Bone marrow aspirate smear. Single-cell crop — 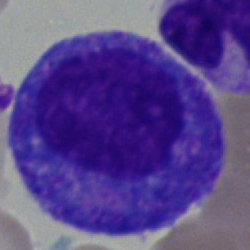Specimen: bone marrow smear.
Cell: promyelocyte.
Lineage: myeloid.